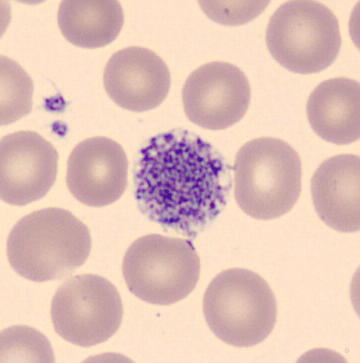

The classification is thrombocyte. Peripheral blood smear.